Peripheral blood smear: 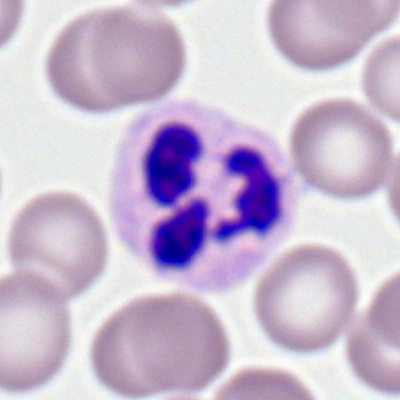
Q: Which cell type is shown here?
A: A segmented neutrophil.